Bone marrow aspirate smear: 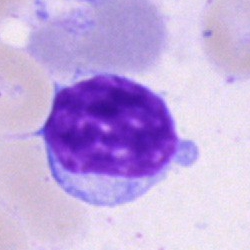

Specimen: bone marrow aspirate smear.
Cell type: lymphocyte.
Lineage: lymphoid.